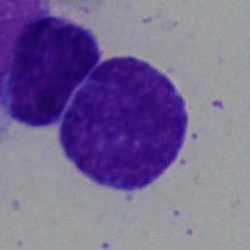 Specimen: bone marrow smear.
Cell: lymphocyte.
Lineage: lymphoid.